MGG-stained; bone marrow aspirate smear:
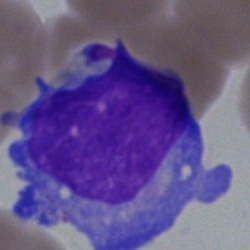

This is a blast cell.